Image size 250×250 · bone marrow smear — 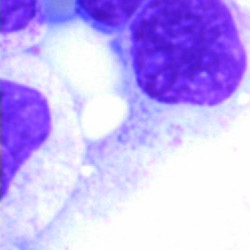 Specimen: bone marrow aspirate smear.
Cell type: artefact.